Peripheral blood smear:
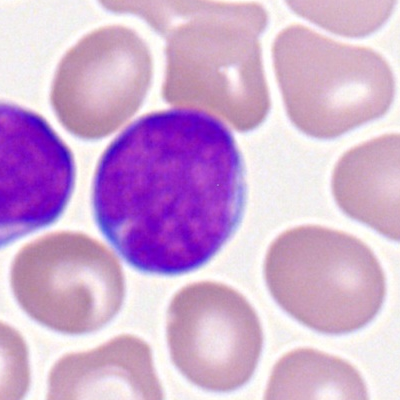 Myeloid blast.